Peripheral blood film.
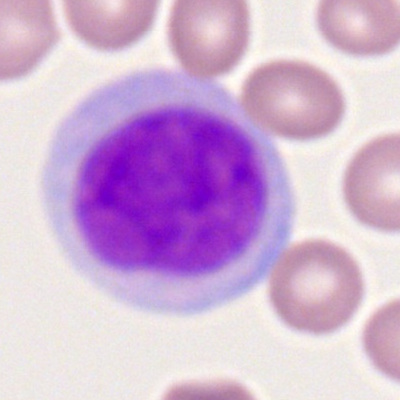 This is a myeloblast.